Cell of interest centered in the field; bone marrow aspirate smear.
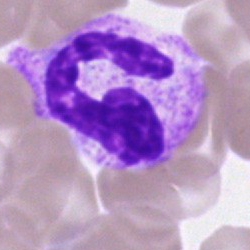

Impression — segmented neutrophil.